Bone marrow smear
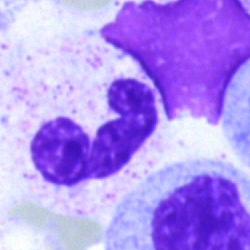

Morphology — segmented neutrophil.